Bone marrow smear:
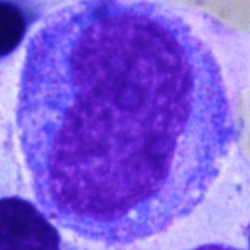

Specimen: bone marrow smear.
Classification: monocyte.
Lineage: myeloid.